Bone marrow aspirate smear. Brightfield microscopy, 40× oil immersion:
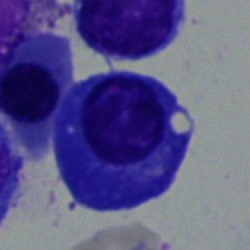Classification = plasma cell.